Bone marrow smear. Pappenheim-stained
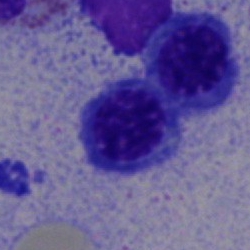Impression — normoblast.